Bone marrow smear: 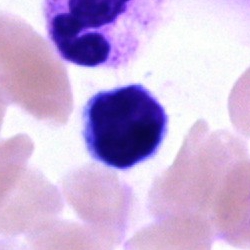 Q: What cell is this?
A: This is a lymphocyte.